Bone marrow aspirate smear. 250×250 px: 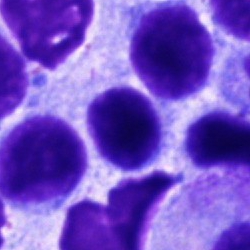 A lymphocyte.